Bone marrow aspirate smear
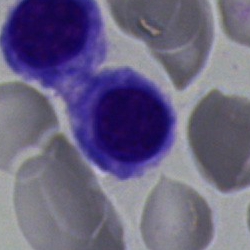

Cell type = erythroblast.